Bone marrow smear. May-Grünwald-Giemsa/Pappenheim stain — 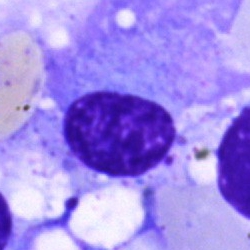Plasma cell.